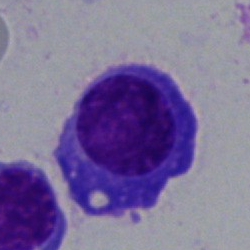Cell type — plasma cell.